Bone marrow smear · 250×250 px · brightfield microscopy, 40× oil immersion.
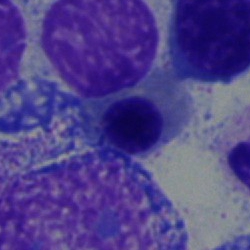 A nucleated red blood cell.